Bone marrow aspirate smear.
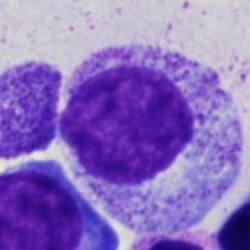

Q: Identify the cell.
A: Myelocyte.